Bone marrow smear: 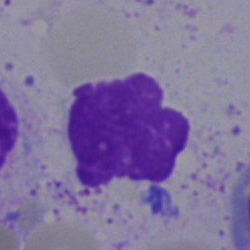

Showing an artifact.